Bone marrow smear
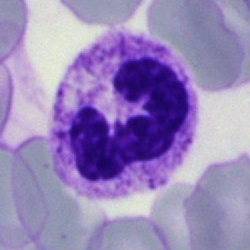

Classification: polymorphonuclear neutrophil.